Cropped around one cell; peripheral blood film
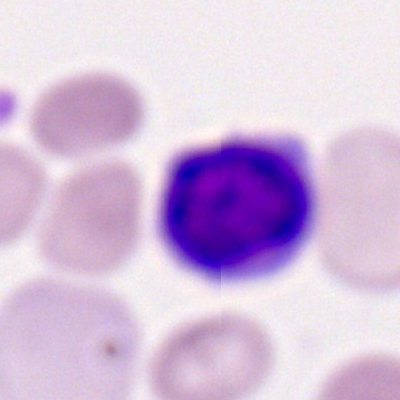 Q: What is shown here?
A: A lymphocyte.